Bone marrow aspirate smear:
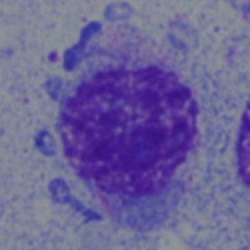
This is a blast cell.